Image size 250×250. Bone marrow smear: 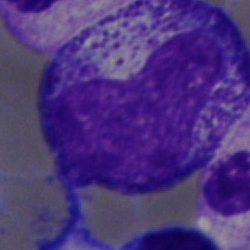

Morphological class — metamyelocyte.